40× objective, oil immersion; field centered on one cell; bone marrow aspirate smear: 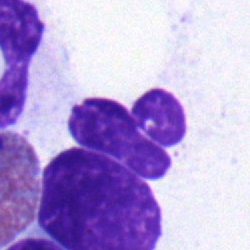

{"cell_type": "segmented neutrophil"}